Bone marrow aspirate smear — 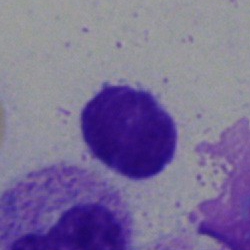Morphology consistent with a lymphocyte.